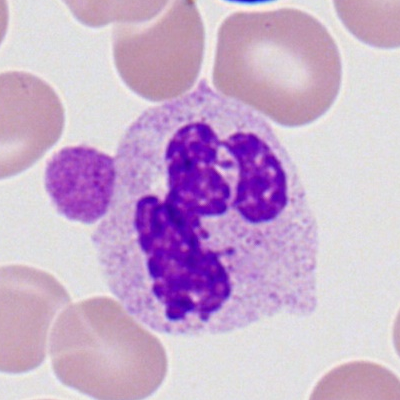
Cell at the center identified as a polymorphonuclear neutrophil.